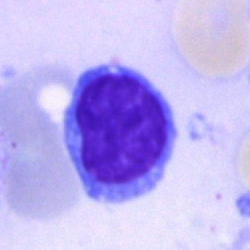A lymphocyte on a bone marrow smear.